Brightfield, 40× oil-immersion objective. Bone marrow aspirate smear:
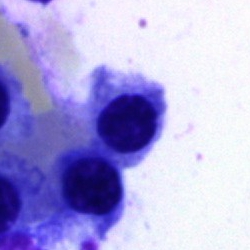
Specimen: bone marrow smear.
Cell: erythroblast.